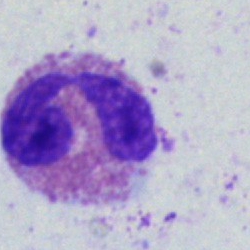 An eosinophilic granulocyte on a bone marrow smear.